Pappenheim-stained. Bone marrow smear:
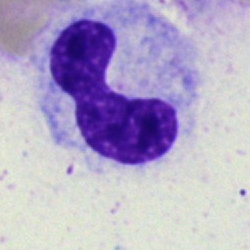 Morphological class = neutrophil (band).